Bone marrow aspirate smear.
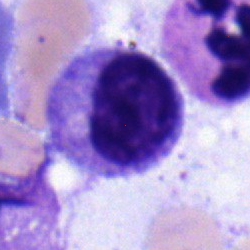Morphological class — myelocyte.